Bone marrow smear
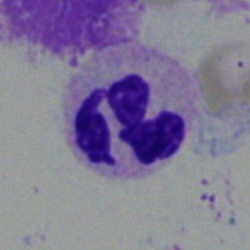
This is a neutrophil (segmented).